250×250 px. Bone marrow aspirate smear.
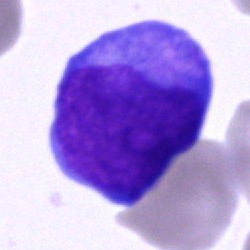 Morphological class — blast cell.